Brightfield microscopy, 40× oil immersion · bone marrow aspirate smear · MGG-stained — 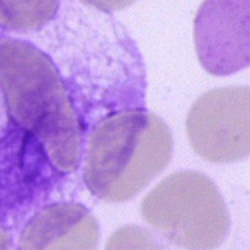 Morphology consistent with an artifact.